Bone marrow aspirate smear. 250×250 px: 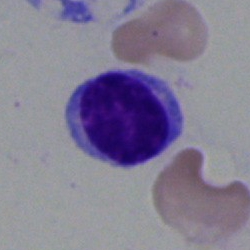

Q: What is shown here?
A: It is a lymphocyte.